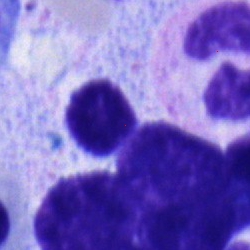

Classification — lymphocyte.